100× oil immersion. Peripheral blood smear:
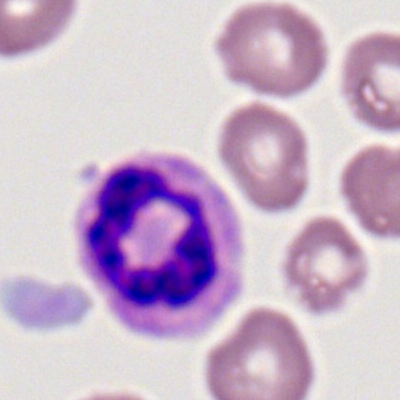

Cell at the center identified as a polymorphonuclear neutrophil.